Image size 250×250 · bone marrow aspirate smear
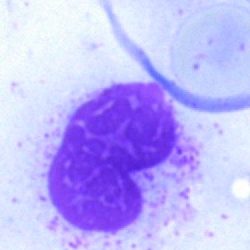

The cell type is artifact.